Bone marrow smear:
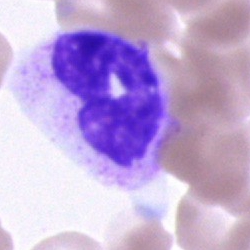

Specimen: bone marrow aspirate smear.
Cell: band-form neutrophil.
Lineage: myeloid.